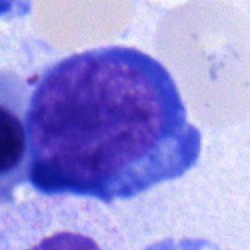This is a pronormoblast.